Bone marrow aspirate smear; single-cell crop; brightfield, 40× oil-immersion objective.
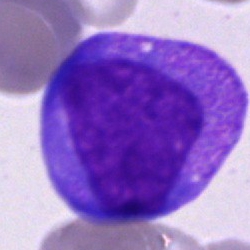
Cell at the center identified as a progranulocyte.